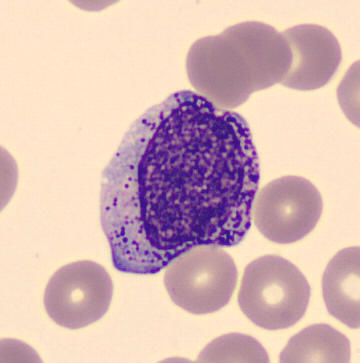 Acquisition: Peripheral blood smear; May Grünwald-Giemsa stain. A promyelocyte.